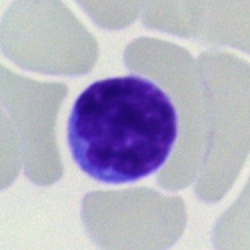Classification — lymphocyte.